Cell of interest centered in the field. Peripheral blood smear.
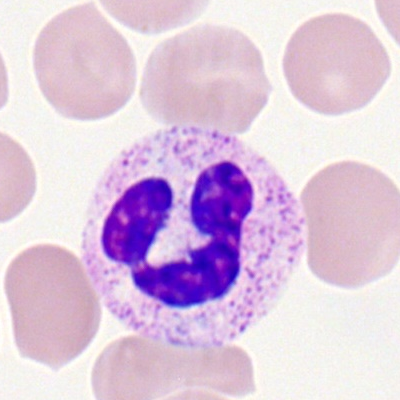Cell at the center identified as a segmented neutrophil.